Bone marrow smear — 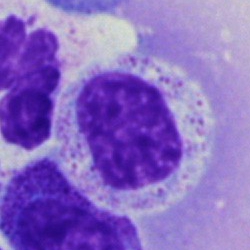

Cell at the center identified as a myelocyte.